Bone marrow smear:
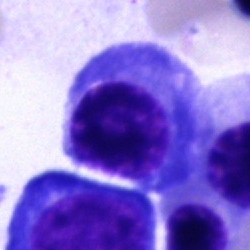
A plasma cell.